Bone marrow aspirate smear.
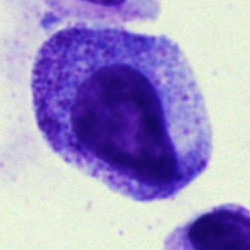 Morphology — progranulocyte.